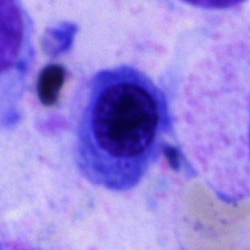 A nucleated red blood cell on a bone marrow smear.